Bone marrow smear; Pappenheim-stained; cell of interest centered in the field.
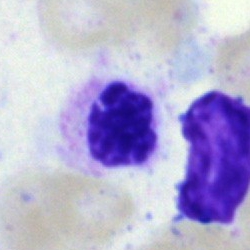 Cell at the center identified as a segmented neutrophil.